Image size 250×250; bone marrow smear:
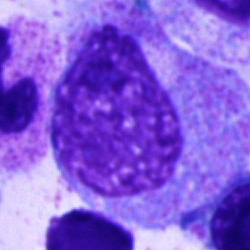 Cell type = promyelocyte.